250×250. Brightfield microscopy, 40× oil immersion. Bone marrow aspirate smear:
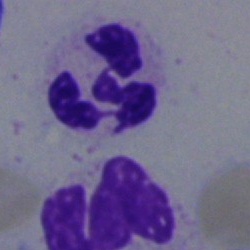

Showing a neutrophil (segmented).